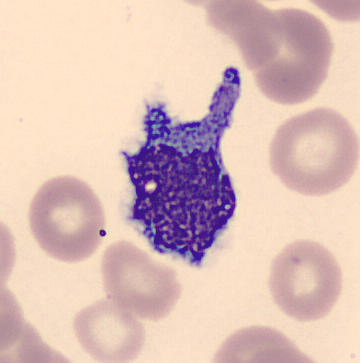 Peripheral blood smear.

Classification: monocyte.